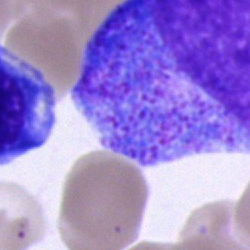 Classification = promyelocyte.